May Grünwald-Giemsa stain; peripheral blood film.
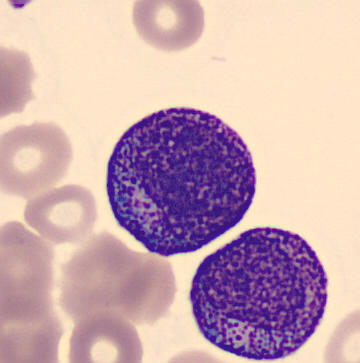Cell: promyelocyte.